250×250 · bone marrow aspirate smear:
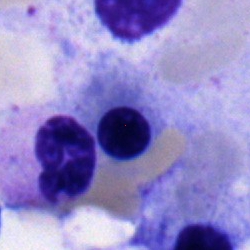
Showing a nucleated red cell.